Brightfield, 40× oil-immersion objective · bone marrow aspirate smear
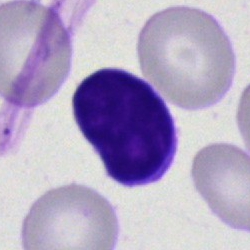Q: What is the morphological classification of this cell?
A: This is a lymphocyte.